Bone marrow aspirate smear.
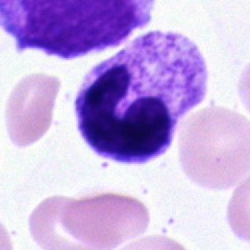Specimen: bone marrow aspirate smear.
Cell: neutrophil (segmented).